Peripheral blood smear.
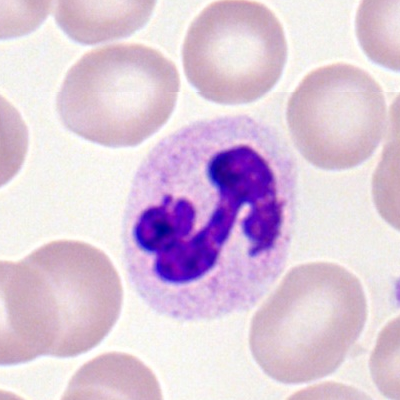
Showing a polymorphonuclear neutrophil.